Bone marrow smear · 250×250 px: 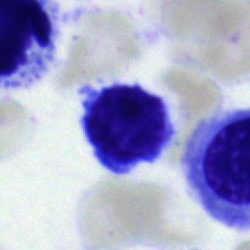

This is an erythroblast.